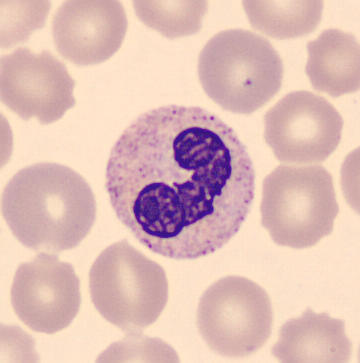 Identified as a neutrophil (band).